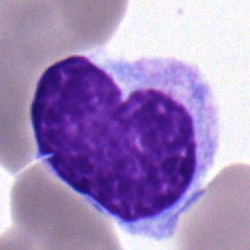 A monocyte on a bone marrow smear.